Bone marrow smear; May-Grünwald-Giemsa stain; image size 250×250 — 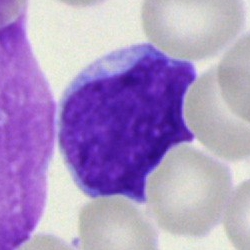 Blast.